Bone marrow aspirate smear:
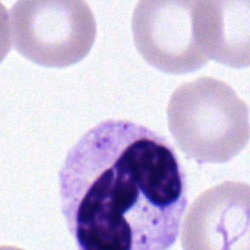 This is a stab cell.